Bone marrow smear: 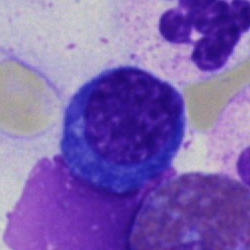

A normoblast.